Bone marrow aspirate smear:
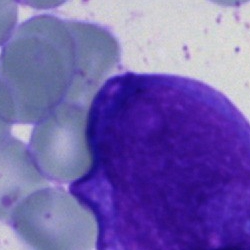 Q: What is the morphological classification of this cell?
A: Blast cell.